Bone marrow aspirate smear.
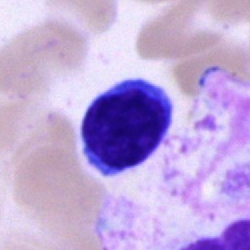

Cell type = lymphocyte.